Bone marrow smear
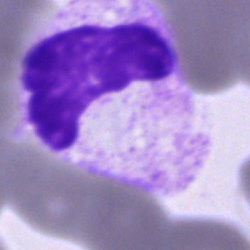

Q: What is the morphological classification of this cell?
A: A band-form neutrophil.